Cropped around one cell · bone marrow aspirate smear:
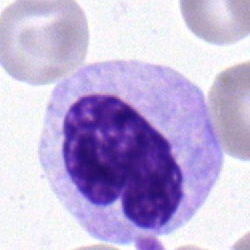

Q: Which cell type is shown here?
A: Metamyelocyte.